Peripheral blood smear: 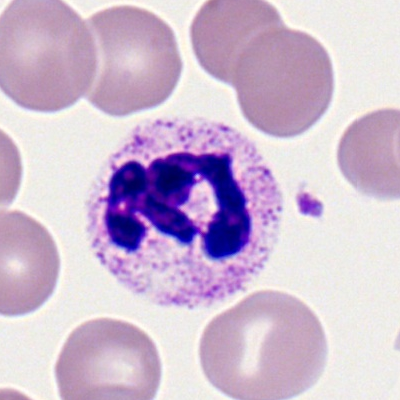
Cell — neutrophil (segmented).